Bone marrow aspirate smear
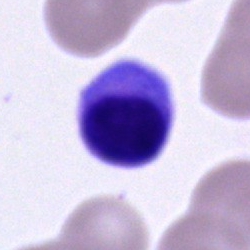A lymphocyte.